250×250. Bone marrow aspirate smear: 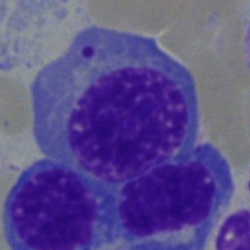

Showing a nucleated red cell.